Bone marrow smear — 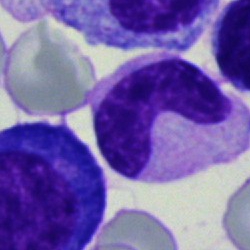 Specimen: bone marrow aspirate smear.
Cell: band-form neutrophil.
Lineage: myeloid.